Peripheral blood film
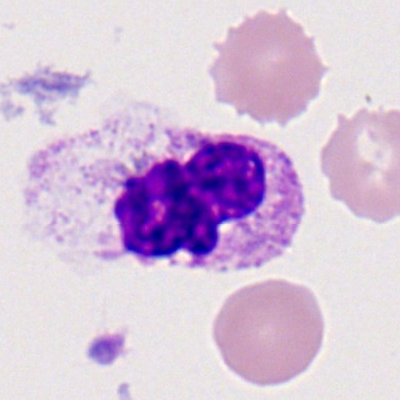
The cell is neutrophil (segmented).